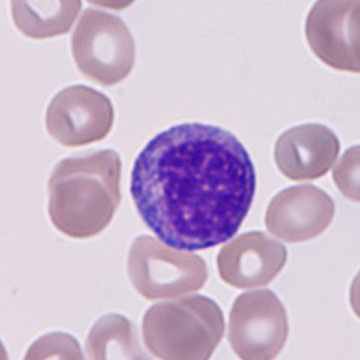
Granulocyte precursor. Peripheral blood smear · CellaVision DM96.